Bone marrow aspirate smear:
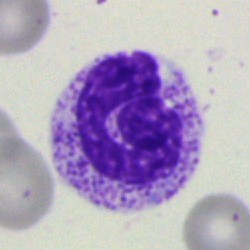 Impression — polymorphonuclear neutrophil.